Pappenheim-stained. Bone marrow aspirate smear. 250×250 px.
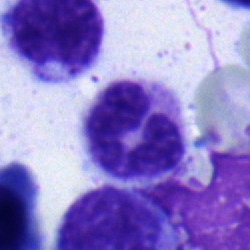

Q: What is the morphological classification of this cell?
A: This is a band-form neutrophil.